Peripheral blood film. Cell of interest centered in the field — 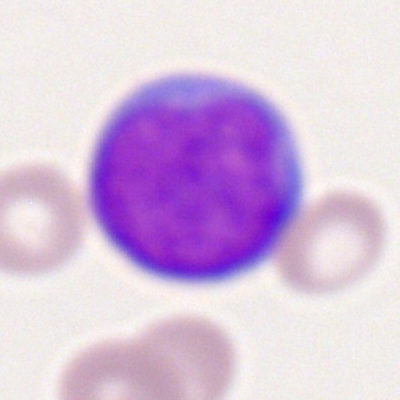

Cell at the center identified as a myeloid blast.